May-Grünwald-Giemsa stain. Bone marrow smear. Brightfield, 40× oil-immersion objective:
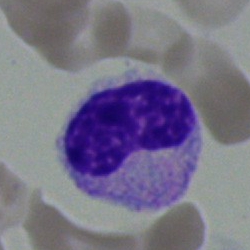

A metamyelocyte.